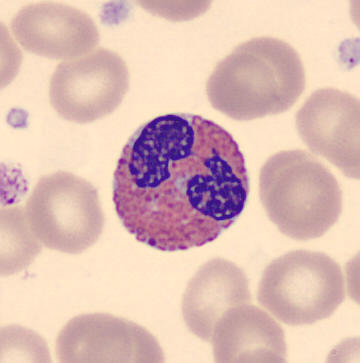
Peripheral blood film. Cell of interest centered in the field. 360 by 363 pixels.

Showing an eosinophilic granulocyte.